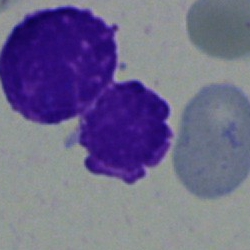Q: What is shown here?
A: An artefact.